Bone marrow smear. 250×250. Brightfield, 40× oil-immersion objective
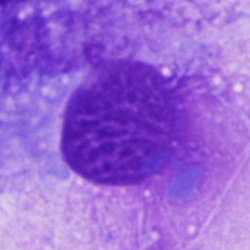Morphology — other cell type.